Single-cell crop · bone marrow smear — 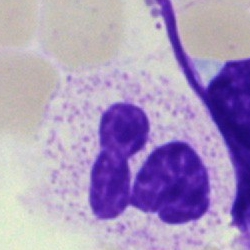

Morphological class — neutrophil (segmented).